Bone marrow aspirate smear. Brightfield microscopy, 40× oil immersion: 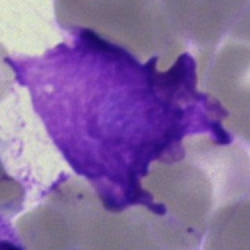
Q: What is shown here?
A: This is an artifact.